Bone marrow smear:
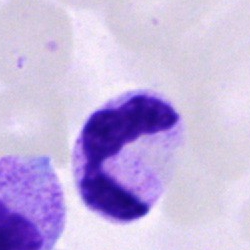The cell shown is a segmented neutrophil.